Bone marrow smear: 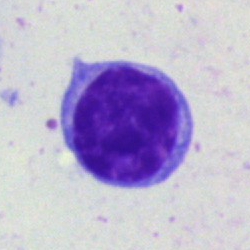This is a lymphocyte.